Single-cell crop. Image size 400×400. Peripheral blood smear: 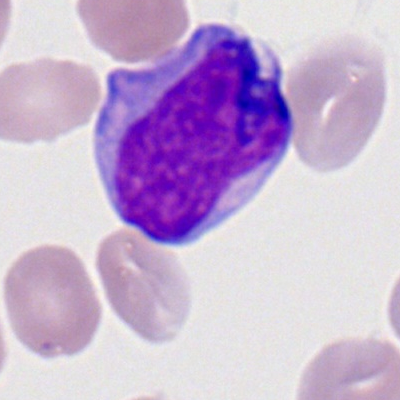

Specimen: peripheral blood smear.
Cell type: myeloblast.